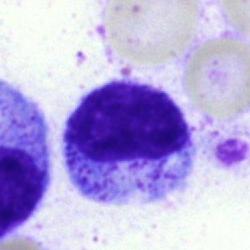

Morphology consistent with a myelocyte.